Bone marrow aspirate smear:
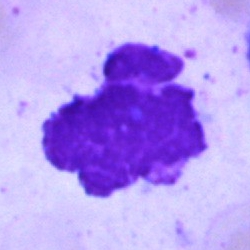
This is an artifact.